Bone marrow aspirate smear: 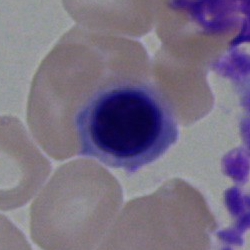 Cell: nucleated red blood cell.